Cell of interest centered in the field · bone marrow aspirate smear
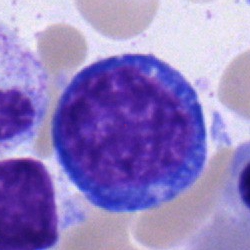
Specimen: bone marrow smear.
Classification: normoblast.